MGG-stained; bone marrow aspirate smear: 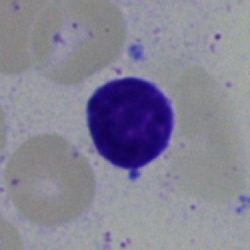Q: Identify the cell.
A: This is a lymphocyte.